Bone marrow aspirate smear
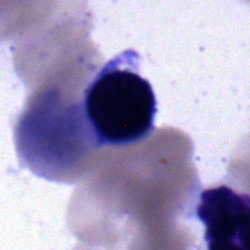 Q: What cell is this?
A: This is a normoblast.